Peripheral blood film
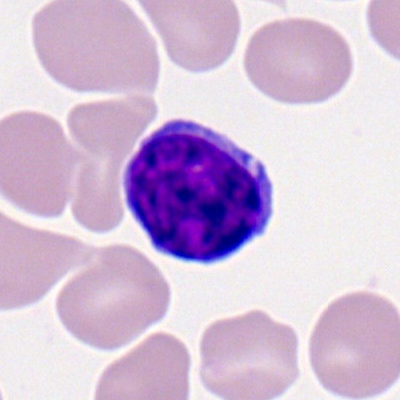 The cell is typical lymphocyte.